May-Grünwald-Giemsa/Pappenheim stain; bone marrow smear; brightfield, 40× oil-immersion objective: 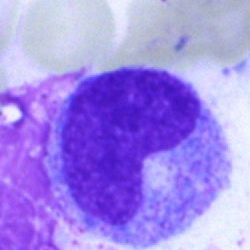

Cell at the center identified as a metamyelocyte.